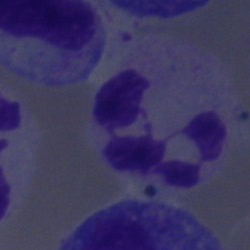

The cell type is segmented neutrophil.